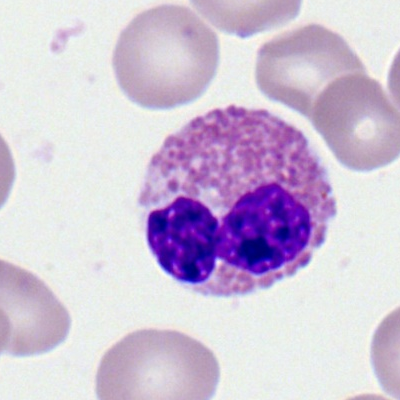 Specimen: peripheral blood smear.
Cell type: eosinophil.
Lineage: myeloid.